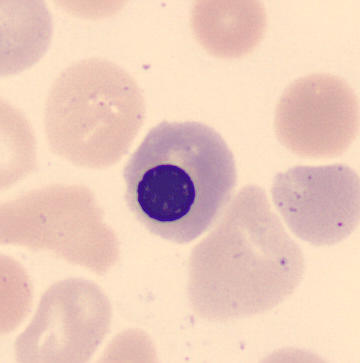

Peripheral blood smear; May Grünwald-Giemsa stain.
Cell — nucleated red cell.